Peripheral blood smear:
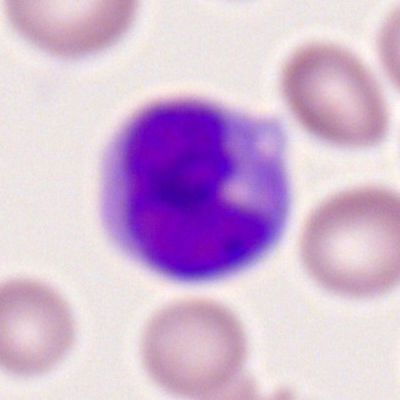 Q: Identify the cell.
A: It is a monocyte.